Bone marrow aspirate smear:
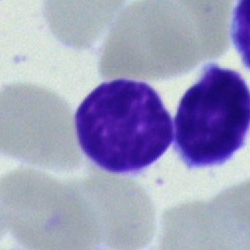Cell — lymphocyte.